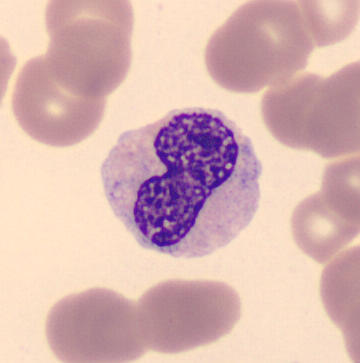 Specimen: peripheral blood film.
Classification: metamyelocyte.
Lineage: myeloid.